100× objective, oil immersion · peripheral blood smear:
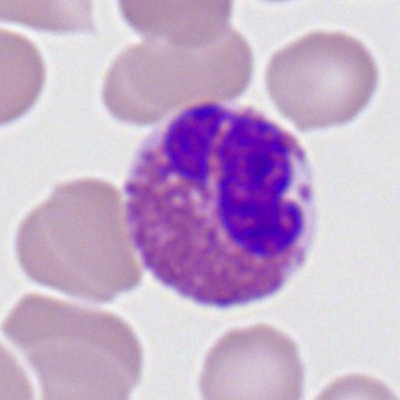
The cell shown is an eosinophil.